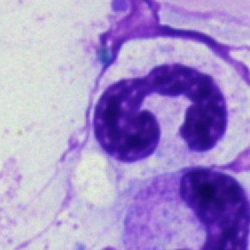 The cell is neutrophil (segmented).